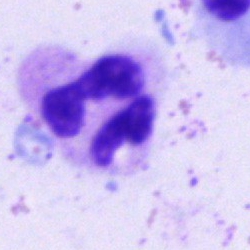 Impression — polymorphonuclear neutrophil.